Bone marrow aspirate smear:
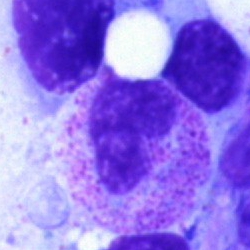 Q: What is shown here?
A: A stab cell.